Bone marrow aspirate smear. 40× objective, oil immersion. Field centered on one cell.
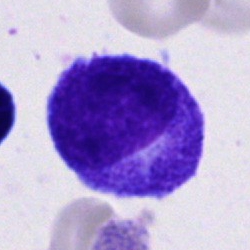

Morphology consistent with a promyelocyte.